250×250; bone marrow smear; 40× objective, oil immersion.
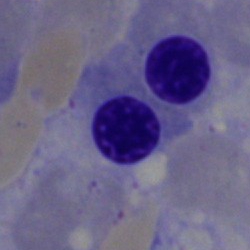
{"cell_type": "nucleated red blood cell"}